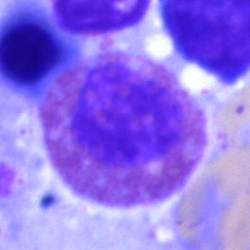 Showing an eosinophil.